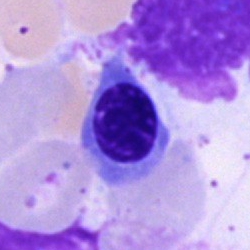

This is a nucleated red blood cell.